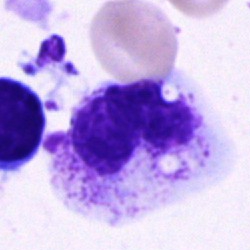

Bone marrow smear showing a polymorphonuclear neutrophil.